Brightfield microscopy, 40× oil immersion · bone marrow smear.
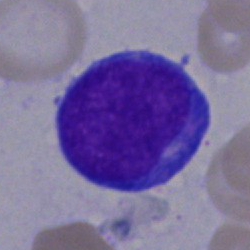 Cell type: blast cell.